Bone marrow aspirate smear; MGG-stained; 250 by 250 pixels:
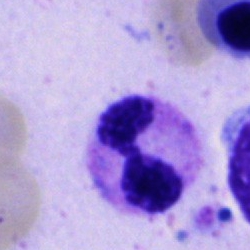 Impression → polymorphonuclear neutrophil.